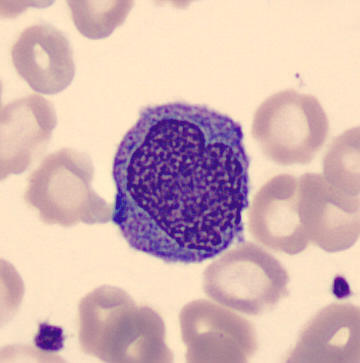Peripheral blood film, cell at the center — monocyte.